250×250 px · bone marrow smear · Pappenheim-stained — 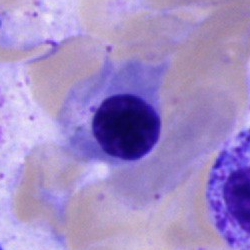 Normoblast.